Bone marrow smear: 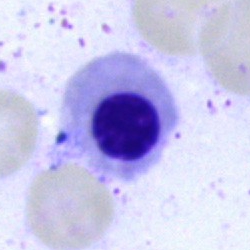 Erythroblast.